Bone marrow aspirate smear. 40× objective, oil immersion.
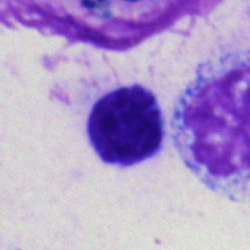
Specimen: bone marrow aspirate smear.
Cell: lymphocyte.
Lineage: lymphoid.